Peripheral blood smear. M8 digital microscope (Precipoint), 100× oil immersion
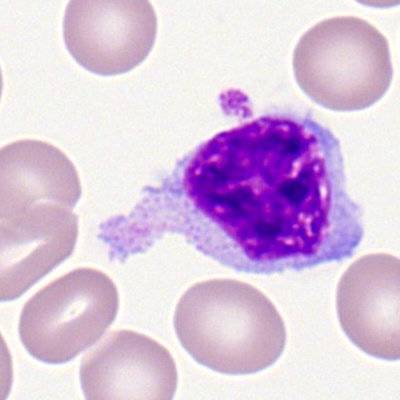Typical lymphocyte.